May-Grünwald-Giemsa/Pappenheim stain; bone marrow smear
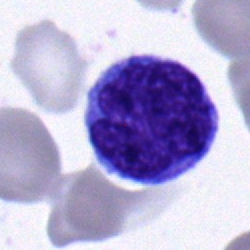

Q: What is the morphological classification of this cell?
A: This is a monocyte.